Image size 250×250; bone marrow smear — 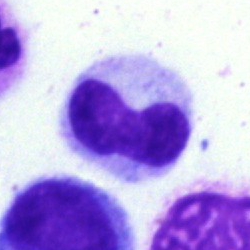

Q: Which cell type is shown here?
A: This is a stab cell.